250×250; bone marrow aspirate smear
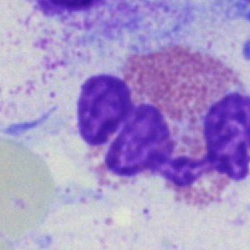
The morphological class is eosinophilic granulocyte.